MGG-stained. Bone marrow smear. Single-cell crop — 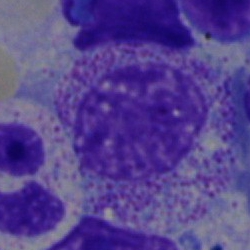 This is a myelocyte.